Brightfield, 40× oil-immersion objective; bone marrow aspirate smear; 250×250 px.
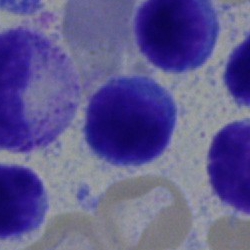
Showing a lymphocyte.